Bone marrow aspirate smear:
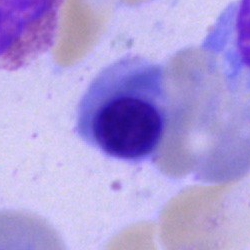
Morphology → erythroblast.